Bone marrow aspirate smear:
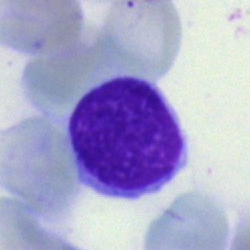 The cell is lymphocyte.